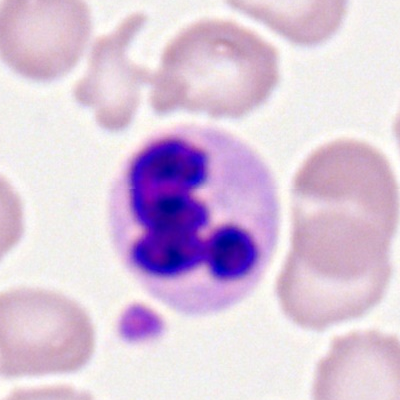

Morphology — neutrophil (segmented).